400×400 px · 100× oil immersion · peripheral blood smear
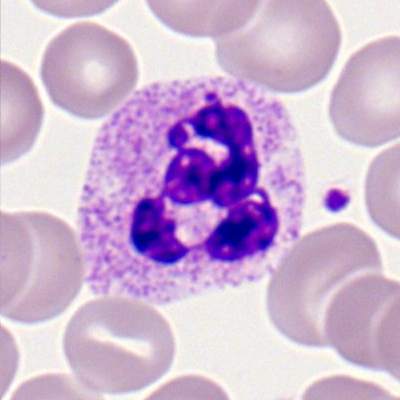{"cell_type": "segmented neutrophil"}